Bone marrow smear.
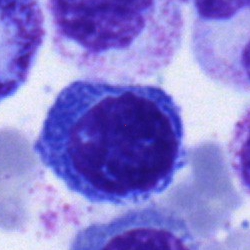 This is a plasma cell.